Bone marrow aspirate smear · May-Grünwald-Giemsa/Pappenheim stain
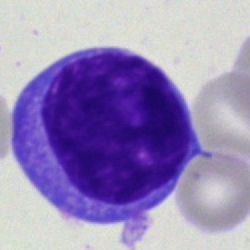

Morphology consistent with a lymphocyte.